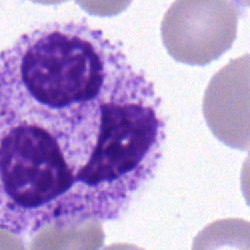
Specimen: bone marrow aspirate smear.
Morphological class: polymorphonuclear neutrophil.
Lineage: myeloid.